Bone marrow smear · image size 250×250 — 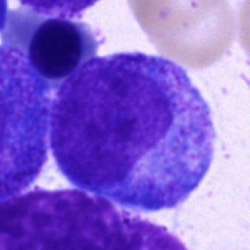Q: What type of cell is this?
A: A progranulocyte.